MGG-stained · bone marrow aspirate smear · image size 250×250.
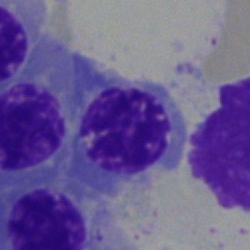 Specimen: bone marrow smear.
Classification: normoblast.